Bone marrow smear · May-Grünwald-Giemsa/Pappenheim stain:
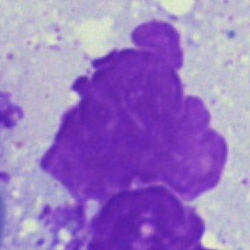 The classification is artifact.